Single-cell crop · bone marrow smear · May-Grünwald-Giemsa/Pappenheim stain:
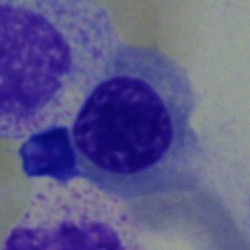

Cell = nucleated red blood cell.